Bone marrow smear.
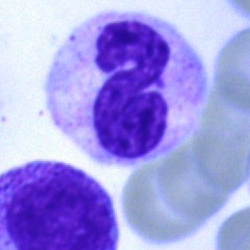Morphology — polymorphonuclear neutrophil.